Bone marrow aspirate smear; May-Grünwald-Giemsa stain.
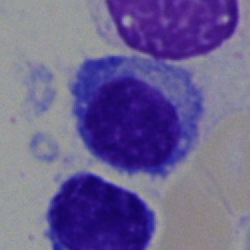 Q: What cell is this?
A: Plasma cell.